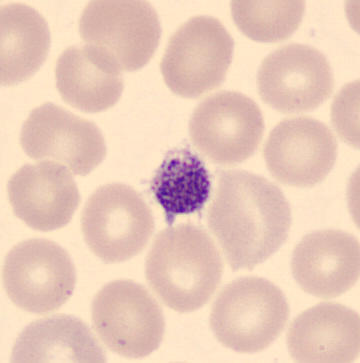
Identified as a thrombocyte.

Preparation: Peripheral blood smear; automated cell imaging (CellaVision DM96).